Bone marrow smear: 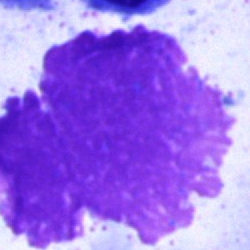An artefact.